Bone marrow aspirate smear · cropped around one cell:
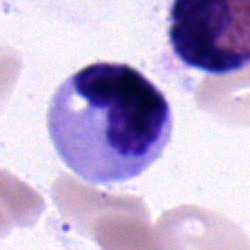 Cell — neutrophil (band).